Bone marrow smear — 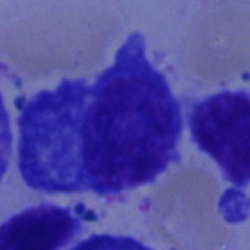
Morphological class — plasma cell.